250×250; bone marrow aspirate smear:
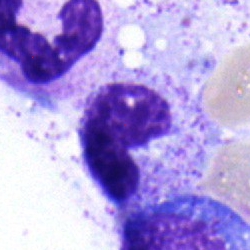 A band neutrophil.